Bone marrow smear · cropped around one cell
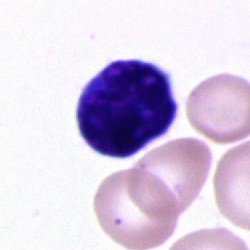Showing an unidentifiable cell.